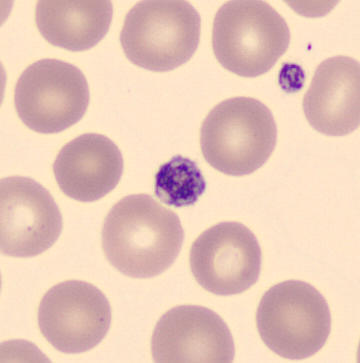
Morphology consistent with a thrombocyte.
Preparation: Peripheral blood smear. Automated cell imaging (CellaVision DM96).